Bone marrow aspirate smear: 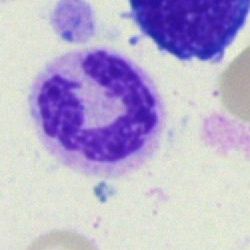
Q: What is shown here?
A: It is a neutrophil (segmented).